Bone marrow smear. Cell of interest centered in the field: 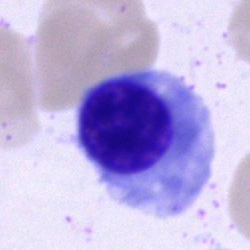

Q: What is the morphological classification of this cell?
A: It is an erythroblast.